MGG-stained; bone marrow smear — 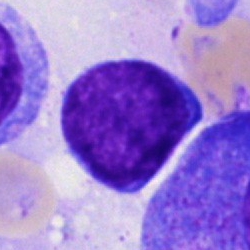Specimen: bone marrow aspirate smear.
Morphological class: blast.